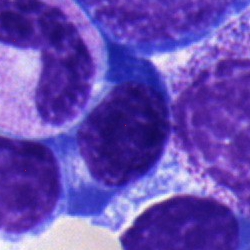
Morphology consistent with a nucleated red cell.